Bone marrow aspirate smear — 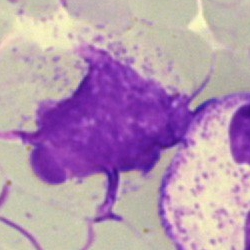Q: What is shown here?
A: It is an artifact.